Bone marrow aspirate smear
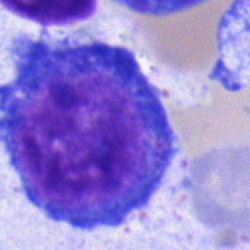

Morphology → proerythroblast.